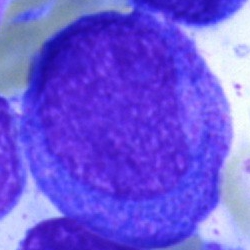

Q: What cell is this?
A: A promyelocyte.